Bone marrow smear:
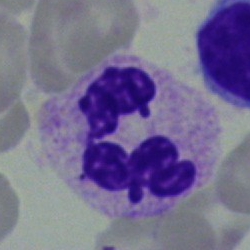

{"cell_type": "segmented neutrophil", "lineage": "myeloid"}